Bone marrow aspirate smear — 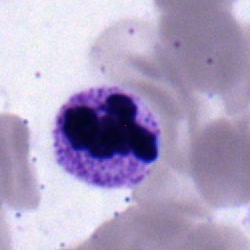Morphology consistent with a polymorphonuclear neutrophil.